Peripheral blood smear — 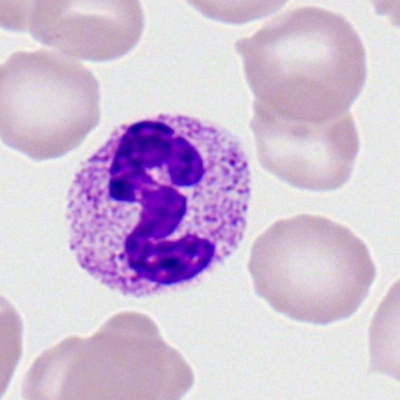

Classification = neutrophil (segmented).